Pappenheim-stained · bone marrow smear.
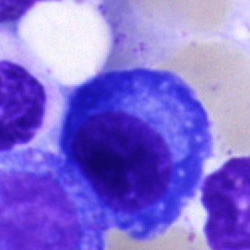

The morphological class is plasmacyte.